Bone marrow aspirate smear · 250×250 px — 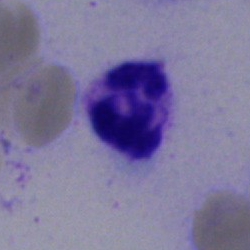Specimen: bone marrow smear.
Cell: neutrophil (segmented).